Brightfield, 40× oil-immersion objective. Bone marrow smear: 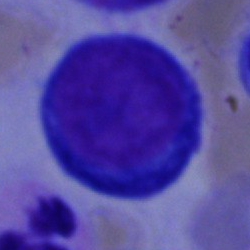

Impression → pronormoblast.